Bone marrow aspirate smear
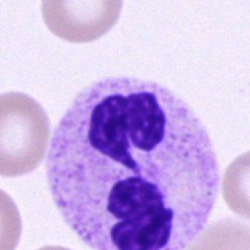 The cell type is segmented neutrophil.